Peripheral blood smear.
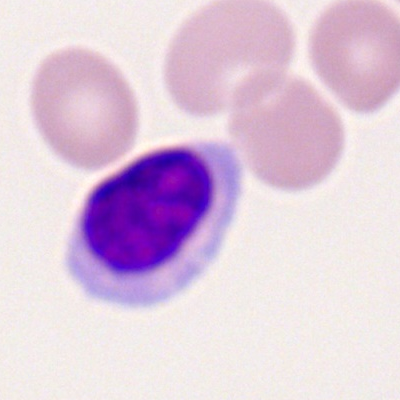

The cell type is typical lymphocyte.